Bone marrow aspirate smear — 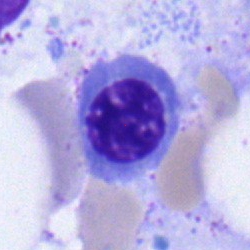
Specimen: bone marrow smear.
Morphological class: erythroblast.